Field centered on one cell · brightfield microscopy, 40× oil immersion · bone marrow smear: 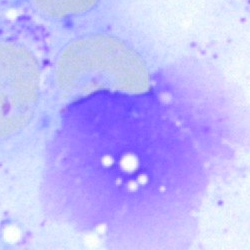
Morphological class = artifact.